Brightfield, 40× oil-immersion objective. Bone marrow aspirate smear. 250×250 px:
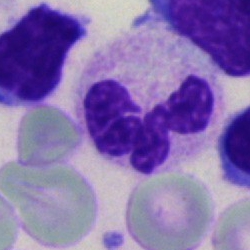

Impression → neutrophil (segmented).